Bone marrow smear: 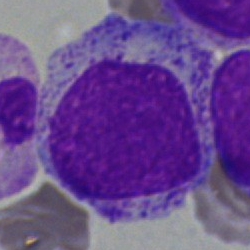{"cell_type": "myelocyte", "lineage": "myeloid"}